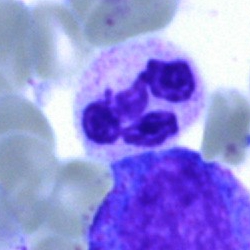Specimen: bone marrow aspirate smear.
Cell: polymorphonuclear neutrophil.